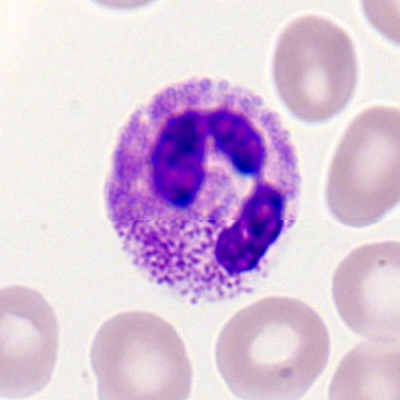 The cell is neutrophil (segmented).